Bone marrow smear · MGG-stained — 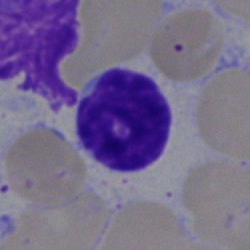 Morphological class: lymphocyte.